Bone marrow smear.
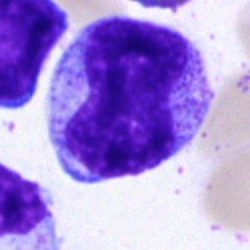 The cell shown is a metamyelocyte.